Bone marrow aspirate smear · field centered on one cell
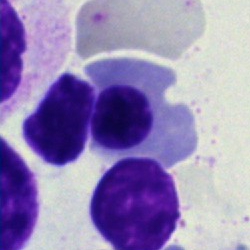This is a normoblast.